MGG-stained. Bone marrow smear: 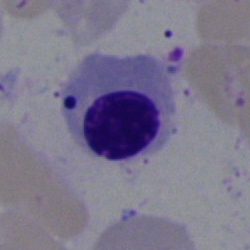 Morphology → erythroblast.